Peripheral blood smear: 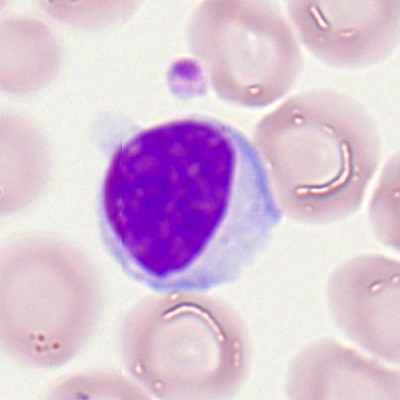

Q: What is shown here?
A: This is a typical lymphocyte.